Bone marrow aspirate smear.
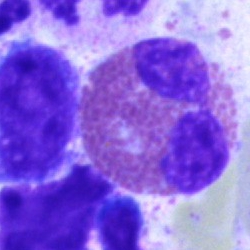The cell is eosinophil.